Bone marrow smear — 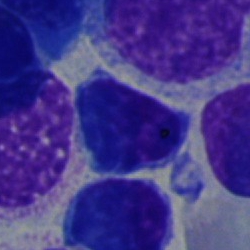 Morphology consistent with a lymphocyte.